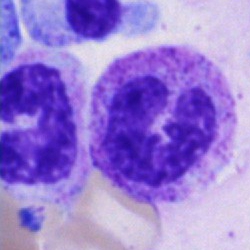

Specimen: bone marrow aspirate smear.
Classification: stab cell.